Bone marrow smear
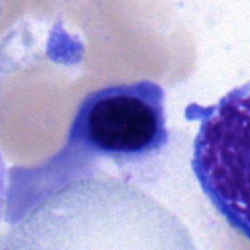
Impression — nucleated red cell.